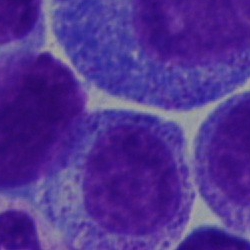A myelocyte on a bone marrow smear.